40× objective, oil immersion · bone marrow smear: 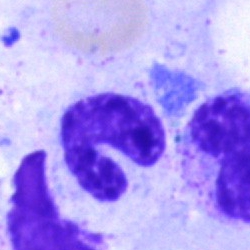Morphology consistent with a neutrophil (band).